MGG-stained · bone marrow aspirate smear · field centered on one cell:
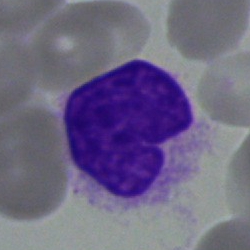 Morphological class = artifact.